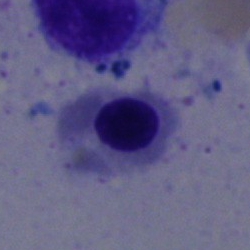Morphology consistent with an erythroblast.